Bone marrow smear. Field centered on one cell — 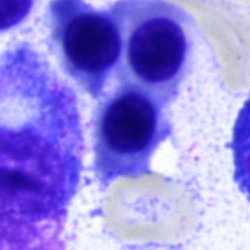 Morphology — nucleated red blood cell.